Brightfield, 40× oil-immersion objective · field centered on one cell · bone marrow aspirate smear — 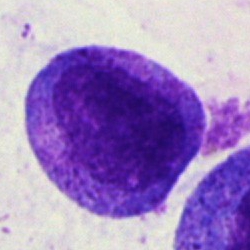
Morphology → myelocyte.